400×400 · peripheral blood smear:
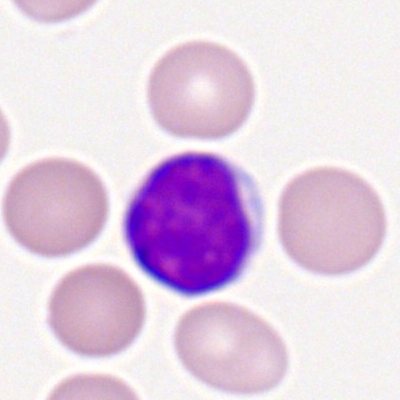

Impression — typical lymphocyte.